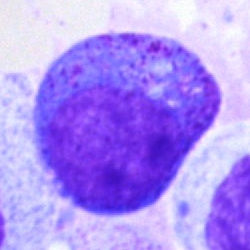Specimen: bone marrow aspirate smear.
Cell: promyelocyte.
Lineage: myeloid.